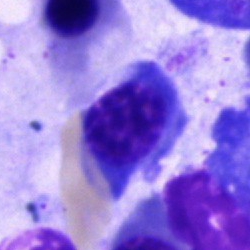
Morphological class = nucleated red blood cell.